Bone marrow smear: 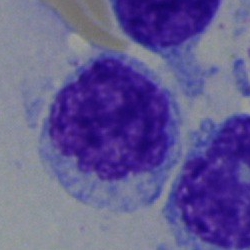 A lymphocyte.